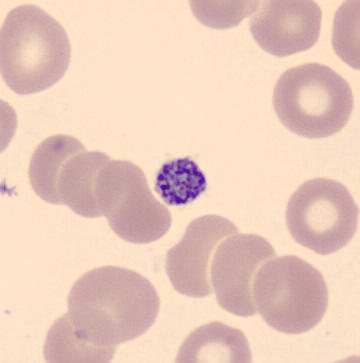 Peripheral blood smear · automated cell imaging (CellaVision DM96).
{"cell_type": "platelet"}